Bone marrow aspirate smear: 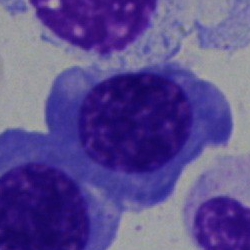
The cell is nucleated red blood cell.